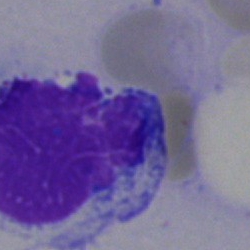An artifact on a bone marrow smear.